Bone marrow aspirate smear; 40× oil immersion: 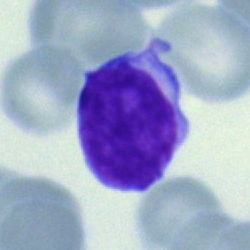
Cell at the center identified as a lymphocyte.